Bone marrow smear. Pappenheim-stained:
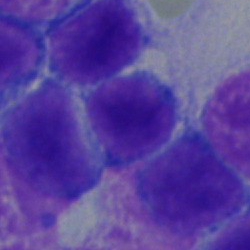
Morphological class = lymphocyte.